Bone marrow aspirate smear: 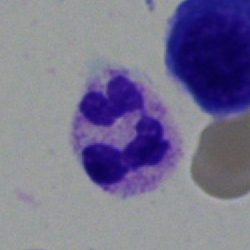
The morphological class is segmented neutrophil.